Bone marrow aspirate smear:
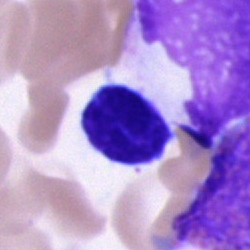 Q: What is shown here?
A: It is an artefact.